Bone marrow aspirate smear:
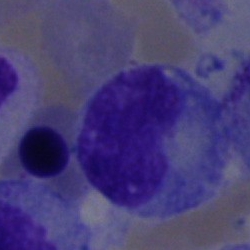 Specimen: bone marrow smear.
Cell: promyelocyte.
Lineage: myeloid.